Bone marrow smear — 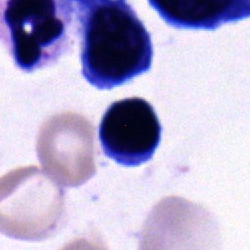

The cell is lymphocyte.